Peripheral blood smear: 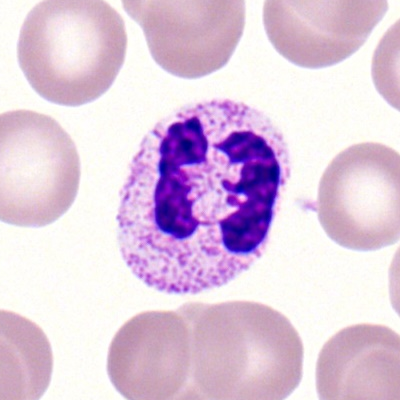
Cell at the center identified as a polymorphonuclear neutrophil.